Bone marrow smear · 250×250 px — 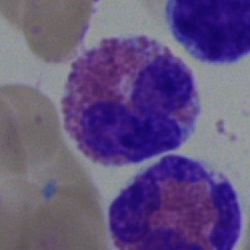 Q: What is shown here?
A: This is an eosinophilic granulocyte.